Bone marrow smear; brightfield microscopy, 40× oil immersion:
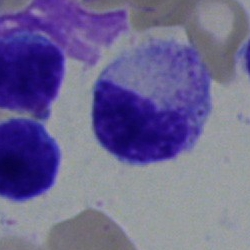 Cell type: myelocyte.